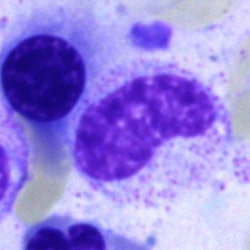

Q: Which cell type is shown here?
A: It is a band-form neutrophil.